Bone marrow aspirate smear; brightfield, 40× oil-immersion objective — 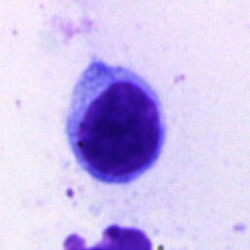
Cell = lymphocyte.